Single-cell crop; bone marrow smear; MGG-stained: 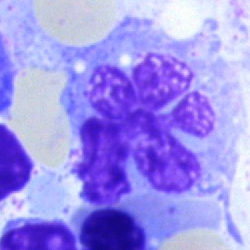 Specimen: bone marrow smear.
Cell type: monocyte.
Lineage: myeloid.